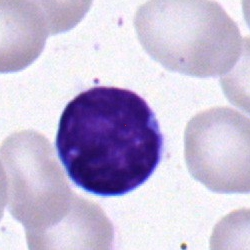
Q: What type of cell is this?
A: Lymphocyte.